Bone marrow smear; 250 by 250 pixels
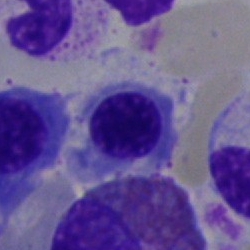

Nucleated red cell.